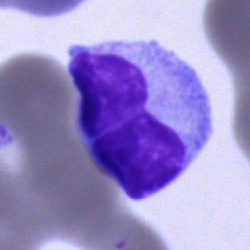
Morphology consistent with a lymphocyte.